Pappenheim-stained. Bone marrow aspirate smear.
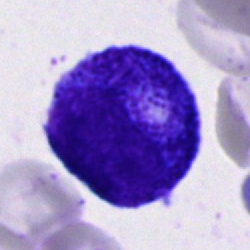
{"cell_type": "progranulocyte", "lineage": "myeloid"}